May-Grünwald-Giemsa stain · bone marrow smear:
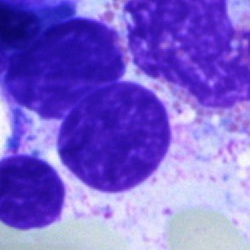 Specimen: bone marrow aspirate smear.
Cell: artefact.